250×250; cell of interest centered in the field; bone marrow aspirate smear.
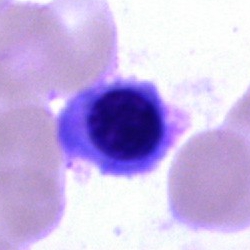

Impression — normoblast.